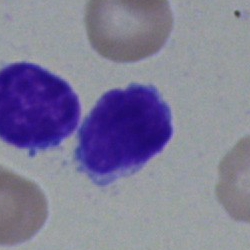
Bone marrow smear showing a lymphocyte.